Cell of interest centered in the field; bone marrow smear; May-Grünwald-Giemsa/Pappenheim stain
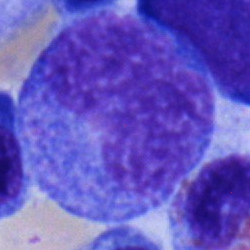

A monocyte.